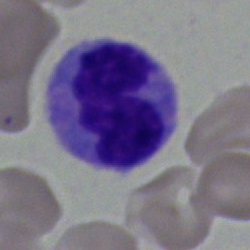
The cell shown is a monocyte.